Bone marrow smear · 40× objective, oil immersion · May-Grünwald-Giemsa/Pappenheim stain — 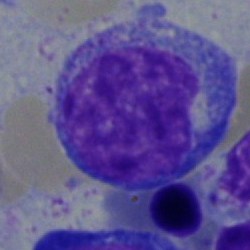 {"cell_type": "blast cell"}